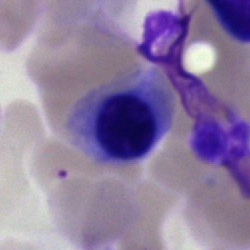

Morphology consistent with a nucleated red cell.